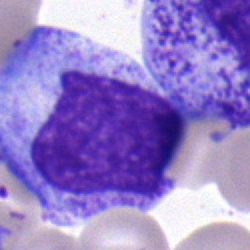 Specimen: bone marrow aspirate smear.
Classification: progranulocyte.